Peripheral blood smear.
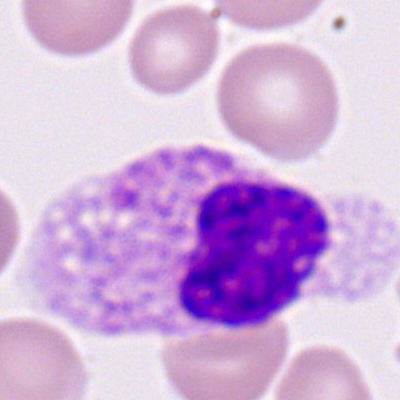Classification: neutrophil (segmented).